Bone marrow smear
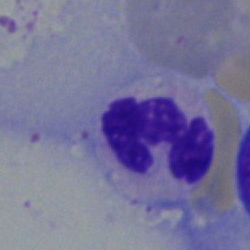
Q: Which cell type is shown here?
A: A polymorphonuclear neutrophil.